40× objective, oil immersion. Bone marrow smear — 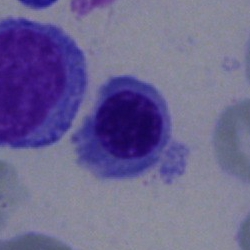An erythroblast.